Bone marrow smear. May-Grünwald-Giemsa/Pappenheim stain
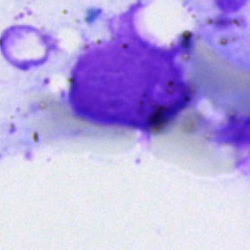

Impression — artefact.